Bone marrow aspirate smear · single-cell crop.
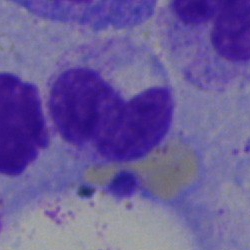The morphological class is band neutrophil.